Single-cell crop; bone marrow smear
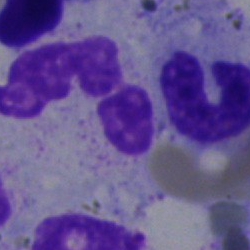Cell type = polymorphonuclear neutrophil.